Bone marrow smear: 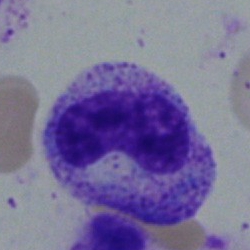
Specimen: bone marrow aspirate smear.
Cell: neutrophil (band).
Lineage: myeloid.